MGG-stained. Bone marrow smear. 250×250 px: 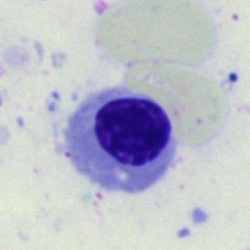

Morphology consistent with a nucleated red blood cell.